Bone marrow smear
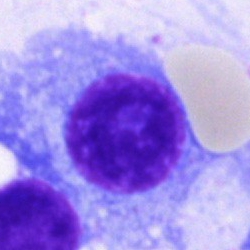
Plasma cell.